Bone marrow smear · single-cell crop.
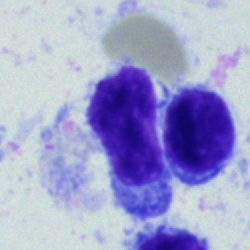Specimen: bone marrow aspirate smear.
Morphological class: lymphocyte.